Brightfield, 40× oil-immersion objective · MGG-stained · bone marrow smear
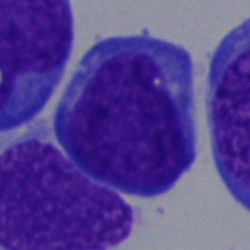 Showing a blast.